Peripheral blood film.
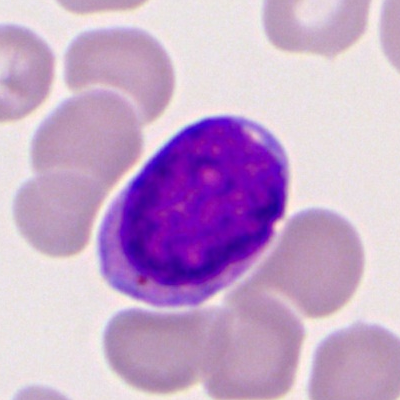
A myeloid blast.